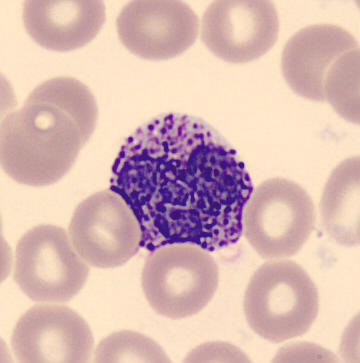

Acquisition: CellaVision DM96 digital cell image. Specimen: peripheral blood film.
Classification: basophil.